Bone marrow smear
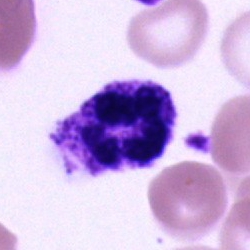

Morphological class = polymorphonuclear neutrophil.